Cell of interest centered in the field; bone marrow aspirate smear; brightfield, 40× oil-immersion objective — 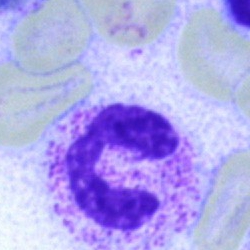Classification — polymorphonuclear neutrophil.